Bone marrow aspirate smear — 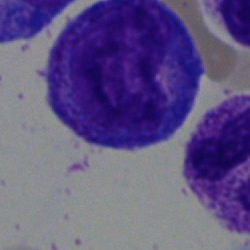This is a promyelocyte.